Bone marrow aspirate smear: 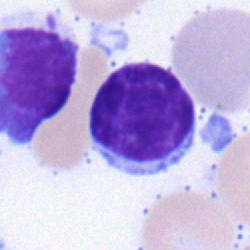 Q: What type of cell is this?
A: This is a lymphocyte.